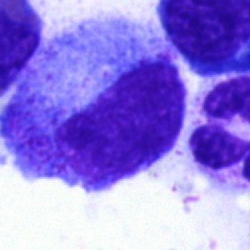Cell at the center identified as a progranulocyte.